Bone marrow smear
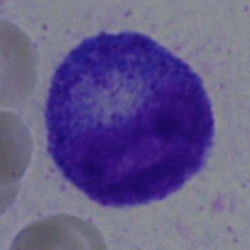 Specimen: bone marrow aspirate smear.
Cell type: progranulocyte.